250×250 px. Bone marrow aspirate smear. Pappenheim-stained: 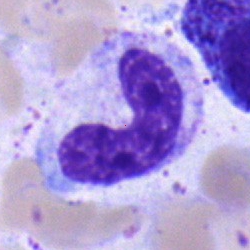

Cell — neutrophil (band).